250×250; brightfield, 40× oil-immersion objective; bone marrow aspirate smear:
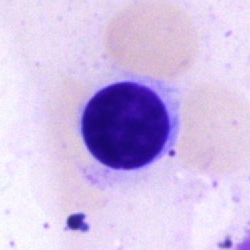

Lymphocyte.